Bone marrow smear.
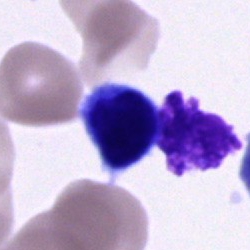
An unidentifiable cell.